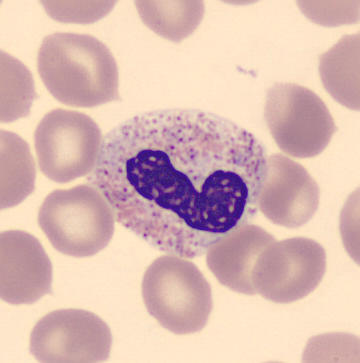Cell — band-form neutrophil.
Preparation: Peripheral blood smear.